May-Grünwald-Giemsa/Pappenheim stain; bone marrow aspirate smear; field centered on one cell — 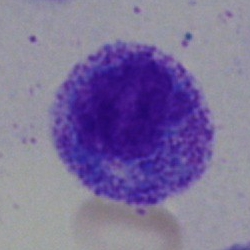

Specimen: bone marrow smear.
Cell: progranulocyte.
Lineage: myeloid.